Bone marrow aspirate smear; single-cell crop.
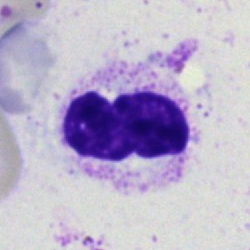 {"cell_type": "neutrophil (band)"}